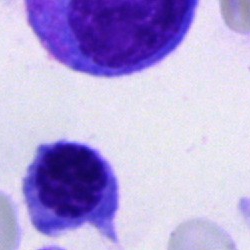Specimen: bone marrow aspirate smear.
Cell type: normoblast.